Bone marrow aspirate smear.
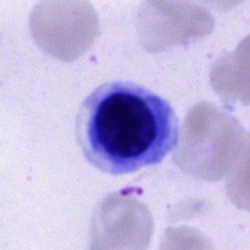 Cell type = nucleated red blood cell.